Bone marrow smear. Image size 250×250. 40× oil immersion.
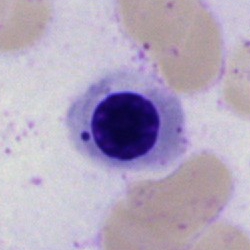Specimen: bone marrow smear.
Classification: basophil.